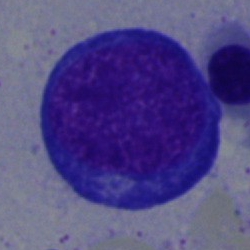 Morphology consistent with a nucleated red blood cell.